Bone marrow aspirate smear:
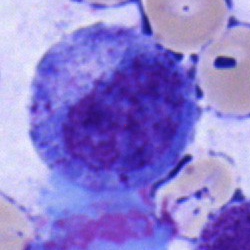

Cell at the center identified as a progranulocyte.